Bone marrow aspirate smear; May-Grünwald-Giemsa stain.
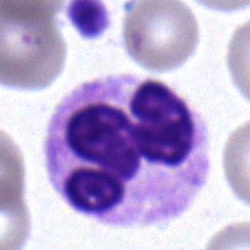 Q: What cell is this?
A: It is a neutrophil (segmented).